Bone marrow aspirate smear
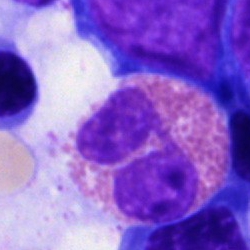
Cell — eosinophil.